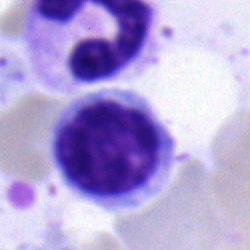
Q: What cell is this?
A: Lymphocyte.